Field centered on one cell. May-Grünwald-Giemsa stain. Bone marrow smear.
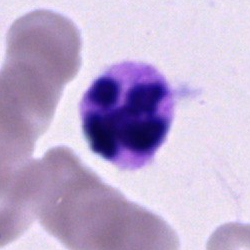Cell type: segmented neutrophil.